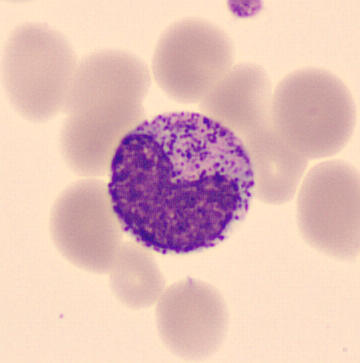Preparation: MGG-stained.
Specimen: peripheral blood film.
Cell: metamyelocyte.
Lineage: myeloid.